Bone marrow aspirate smear; image size 250×250:
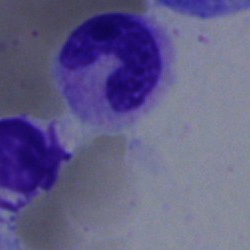

Cell type — band-form neutrophil.